Bone marrow smear; 250×250 px:
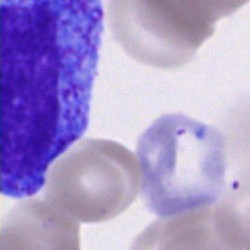

Classification: promyelocyte.